40× oil immersion; bone marrow smear:
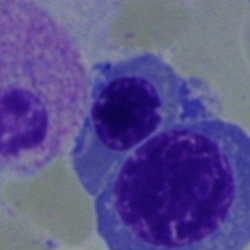 Specimen: bone marrow smear.
Cell type: nucleated red cell.